Bone marrow smear — 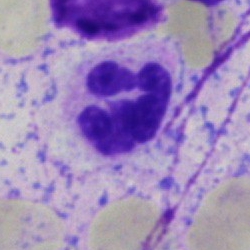A polymorphonuclear neutrophil.